Bone marrow aspirate smear; 40× oil immersion; field centered on one cell:
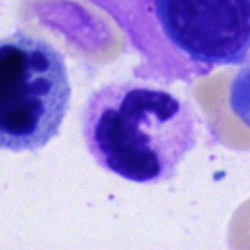
Q: What is shown here?
A: It is a segmented neutrophil.